Bone marrow smear:
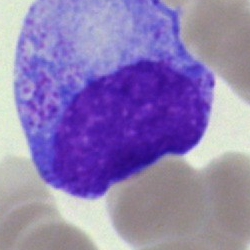
The cell shown is a progranulocyte.